Bone marrow aspirate smear · brightfield, 40× oil-immersion objective
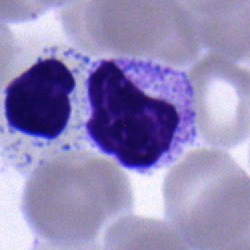

Specimen: bone marrow smear.
Classification: segmented neutrophil.